Bone marrow aspirate smear · image size 250×250
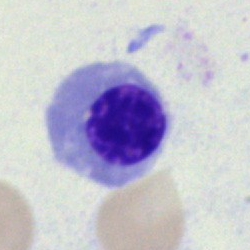Morphology — normoblast.